250×250; bone marrow smear: 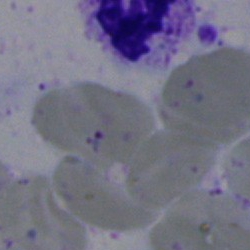 Q: What is shown here?
A: It is an artifact.